Brightfield, 40× oil-immersion objective · bone marrow smear: 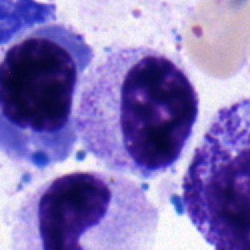 Specimen: bone marrow smear.
Cell type: metamyelocyte.